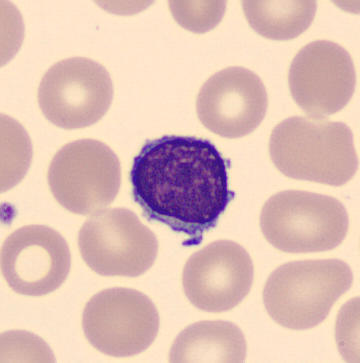 Q: What type of cell is this?
A: This is a lymphocyte.

360×363 px; peripheral blood smear.